Bone marrow aspirate smear; single-cell crop; MGG-stained.
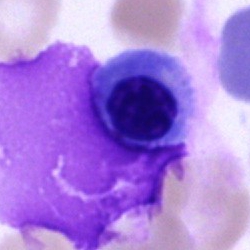

{"cell_type": "nucleated red blood cell"}